Bone marrow aspirate smear · cell of interest centered in the field · 250×250 px.
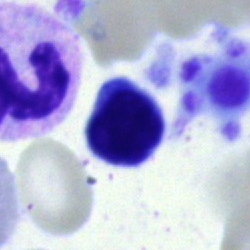 Cell — lymphocyte.